Bone marrow smear:
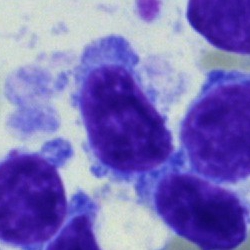 The cell is lymphocyte.